Bone marrow smear: 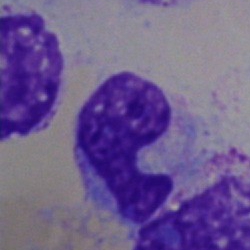

Q: What is shown here?
A: Artefact.